Bone marrow aspirate smear: 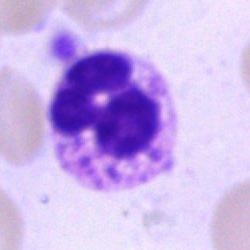Cell at the center identified as a segmented neutrophil.